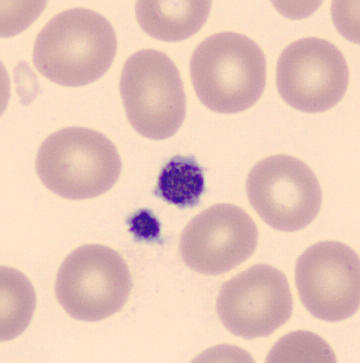 Image: Peripheral blood film.

Morphological class — thrombocyte.